Peripheral blood smear. Brightfield, 100× oil-immersion objective:
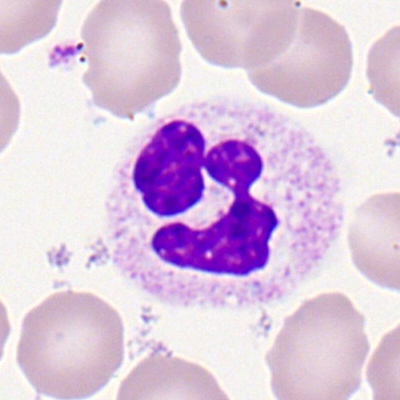

Showing a segmented neutrophil.